Bone marrow smear.
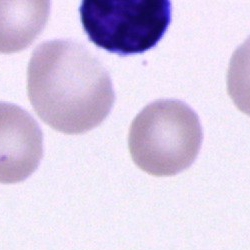Impression → unidentifiable cell.